Bone marrow smear — 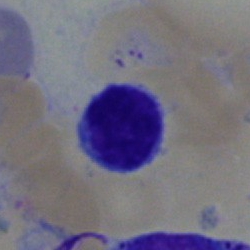Lymphocyte.